Bone marrow aspirate smear.
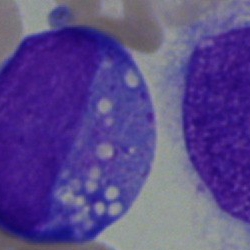 Cell: blast.